Pappenheim-stained. Bone marrow smear.
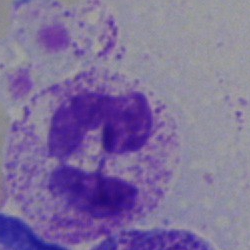 Neutrophil (segmented).